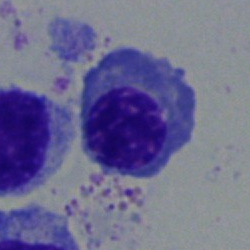 The classification is normoblast.